Bone marrow smear. May-Grünwald-Giemsa/Pappenheim stain
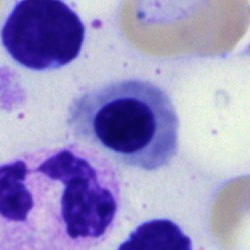

Q: What is shown here?
A: An erythroblast.